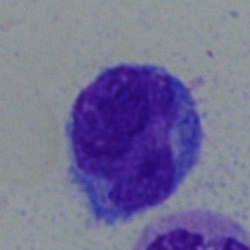This is a monocyte.